Bone marrow smear — 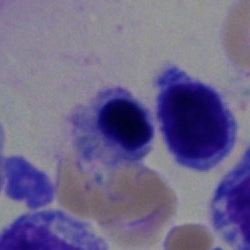 The classification is erythroblast.